Peripheral blood smear:
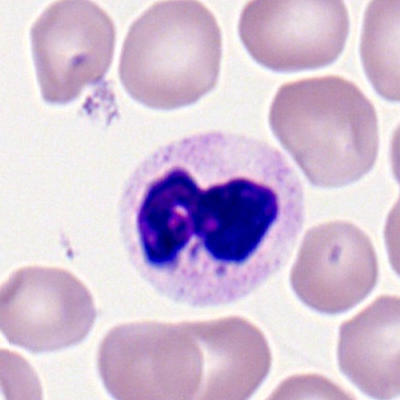
Specimen: peripheral blood film.
Cell: polymorphonuclear neutrophil.